Bone marrow aspirate smear.
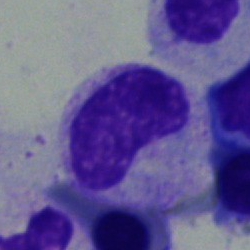
The cell shown is a metamyelocyte.